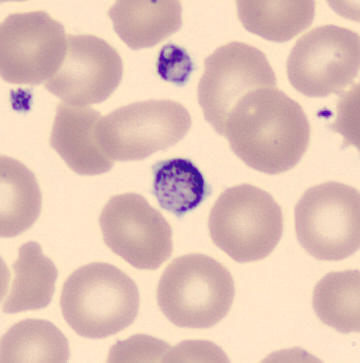
This is a platelet.